Brightfield microscopy, 40× oil immersion; MGG-stained; bone marrow aspirate smear.
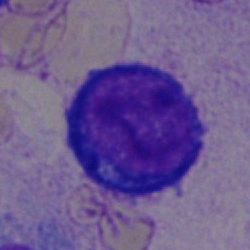Cell = pronormoblast.